Bone marrow aspirate smear — 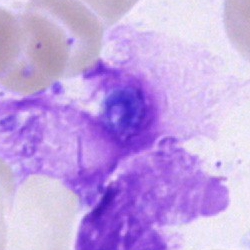Cell = artefact.